Bone marrow smear · single-cell crop · 40× objective, oil immersion
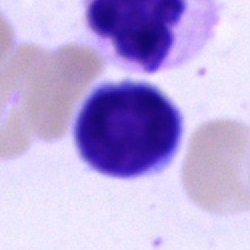 Cell: lymphocyte.